40× objective, oil immersion · bone marrow aspirate smear: 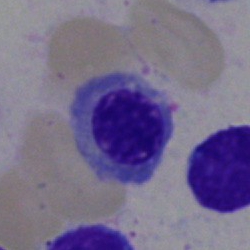 Morphology consistent with a nucleated red blood cell.